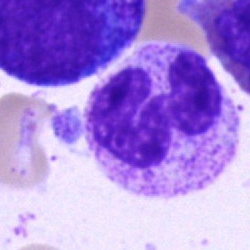Specimen: bone marrow smear.
Cell type: neutrophil (segmented).
Lineage: myeloid.